Cell of interest centered in the field; bone marrow aspirate smear; image size 250×250:
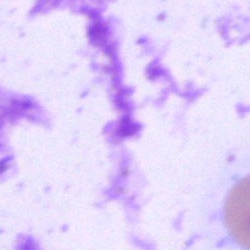
Cell type — artefact.